400×400 px · peripheral blood film — 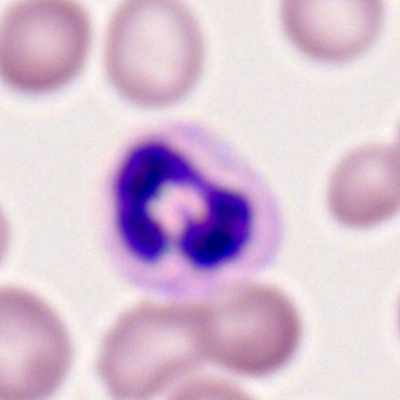 Morphological class: neutrophil (segmented).